Bone marrow aspirate smear · brightfield microscopy, 40× oil immersion:
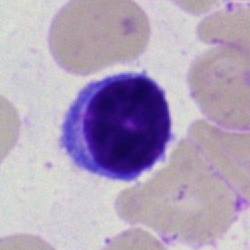 Morphology — lymphocyte.